Peripheral blood film. Romanowsky stain:
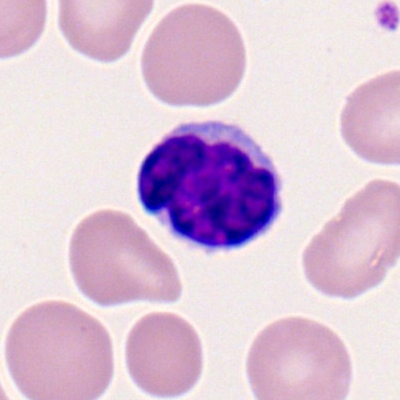Q: What is shown here?
A: It is a lymphocyte.